MGG-stained. Bone marrow smear
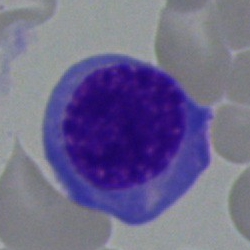

This is a nucleated red blood cell.